Peripheral blood smear: 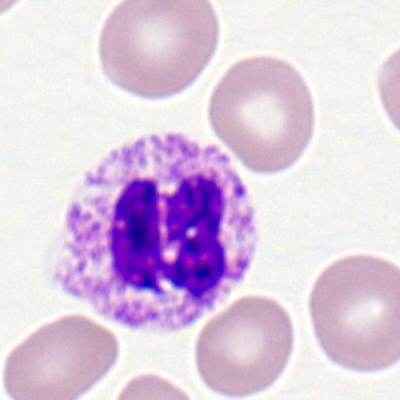Q: What cell is this?
A: This is a neutrophil (segmented).